Bone marrow aspirate smear: 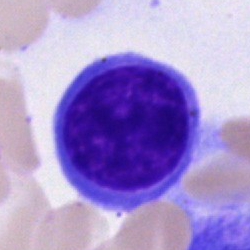Q: What is shown here?
A: Immature lymphocyte.